Bone marrow smear — 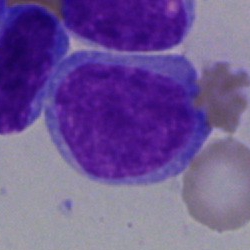
Q: What is shown here?
A: A blast.